400 by 400 pixels; peripheral blood smear
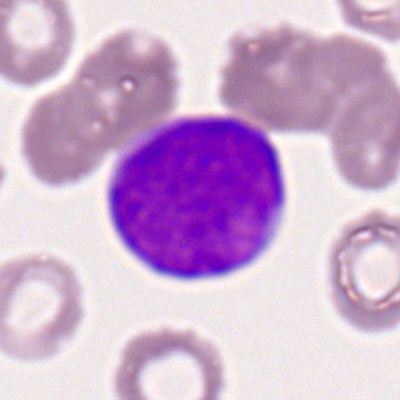 Specimen: peripheral blood smear.
Cell: myeloblast.
Lineage: myeloid.